Bone marrow smear; brightfield microscopy, 40× oil immersion
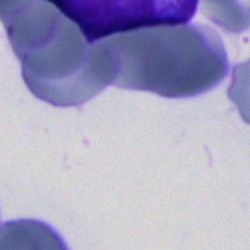
An artifact.